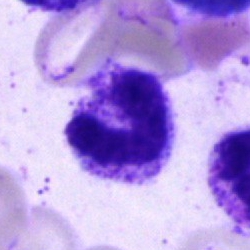 Morphology → polymorphonuclear neutrophil.